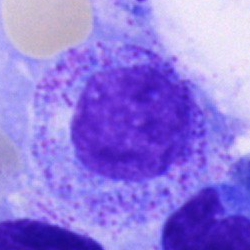
Cell at the center identified as a promyelocyte.